250 by 250 pixels · bone marrow aspirate smear.
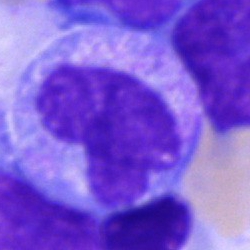
Classification — monocyte.